May-Grünwald-Giemsa stain; bone marrow aspirate smear: 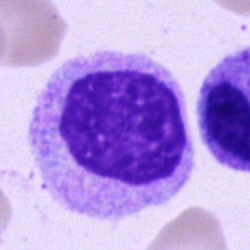 Myelocyte.